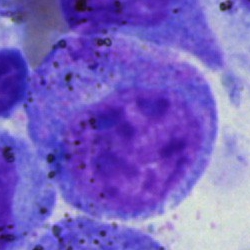

Q: Which cell type is shown here?
A: Promyelocyte.